Bone marrow smear.
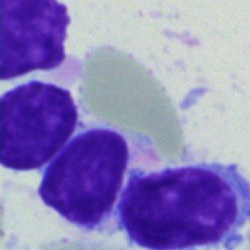 Specimen: bone marrow smear.
Cell type: lymphocyte.